Bone marrow smear.
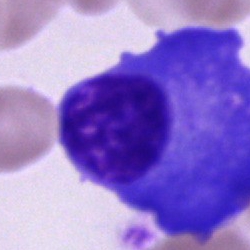Cell: plasmacyte.